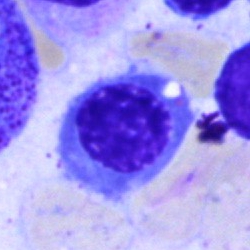The morphological class is nucleated red blood cell.